Bone marrow smear
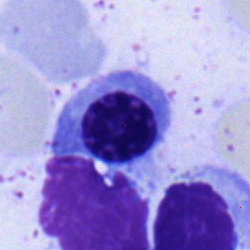 Q: Which cell type is shown here?
A: This is a normoblast.